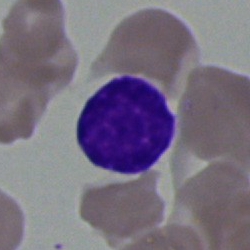 Specimen: bone marrow smear.
Morphological class: lymphocyte.